Bone marrow aspirate smear.
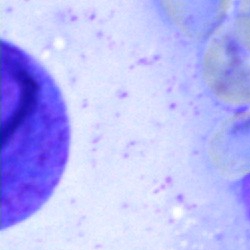 Specimen: bone marrow aspirate smear.
Morphological class: artifact.